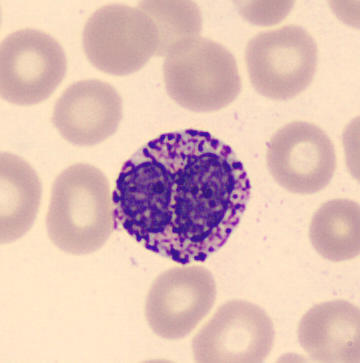 Basophilic granulocyte. Peripheral blood film.